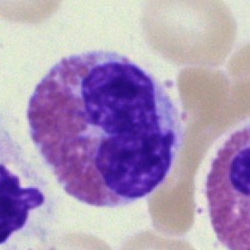Morphological class — eosinophil.